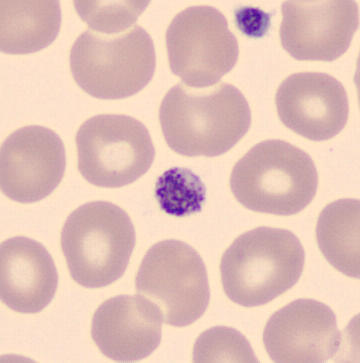
Peripheral blood film.

Classification: platelet (thrombocyte).